Bone marrow smear
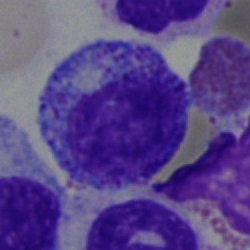

Morphology — progranulocyte.